Bone marrow aspirate smear.
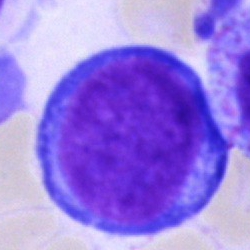
Q: Which cell type is shown here?
A: Pronormoblast.